Bone marrow aspirate smear · brightfield, 40× oil-immersion objective: 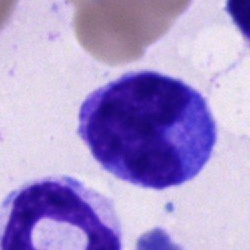 A monocyte.